Bone marrow aspirate smear; Pappenheim-stained — 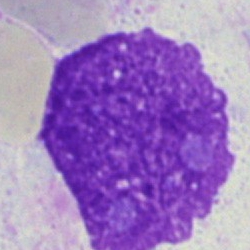
Q: What is shown here?
A: This is an artifact.